Bone marrow aspirate smear: 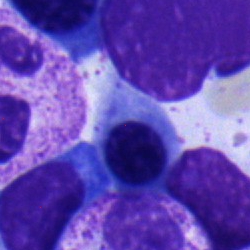
Cell type — normoblast.